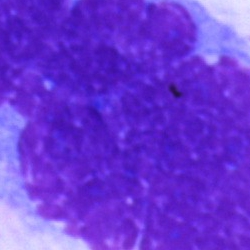 Morphological class: artifact.